Bone marrow smear — 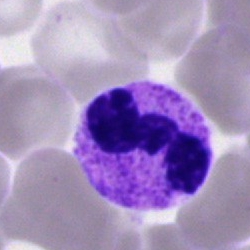
Specimen: bone marrow smear.
Classification: segmented neutrophil.
Lineage: myeloid.